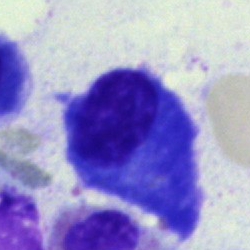
Specimen: bone marrow aspirate smear.
Cell: plasmacyte.